Bone marrow smear — 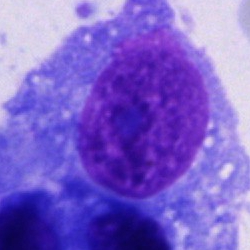 Cell: other cell type.